Single-cell crop; bone marrow aspirate smear — 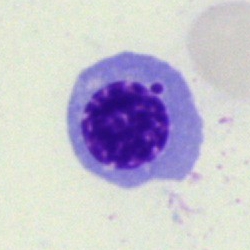
{"cell_type": "normoblast"}